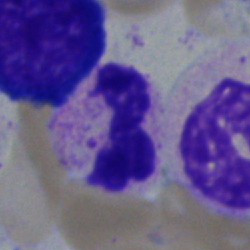

The cell shown is a segmented neutrophil.